Pappenheim-stained · bone marrow aspirate smear
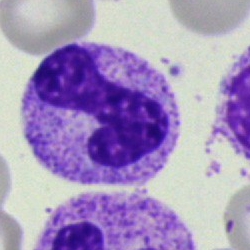{"cell_type": "stab cell"}